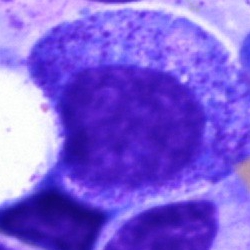 {"cell_type": "promyelocyte"}